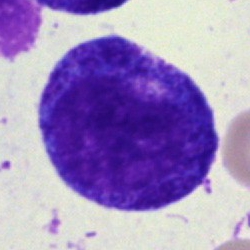

Showing a promyelocyte.